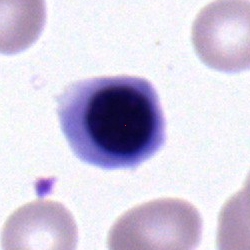

Morphological class — nucleated red cell.